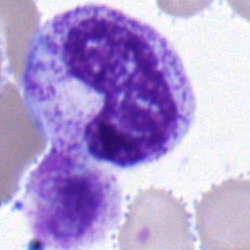

Neutrophil (band).